40× oil immersion · image size 250×250 · bone marrow smear — 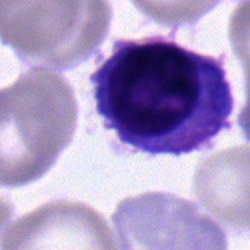Cell = plasma cell.